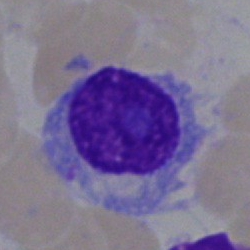 Specimen: bone marrow aspirate smear.
Classification: plasma cell.
Lineage: lymphoid.